Bone marrow aspirate smear
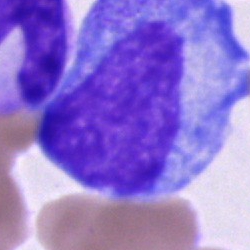
Q: Identify the cell.
A: This is a promyelocyte.